Bone marrow smear
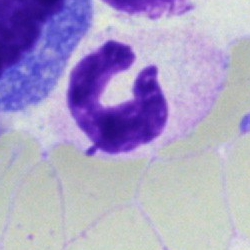 Cell type — neutrophil (segmented).